Bone marrow smear
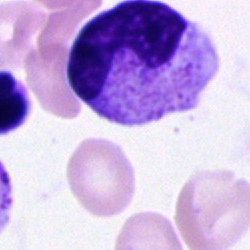

{"cell_type": "polymorphonuclear neutrophil"}